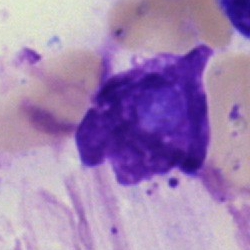

Q: What is shown here?
A: This is an artifact.